Bone marrow aspirate smear — 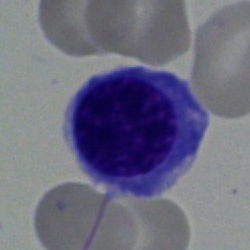 Nucleated red cell.